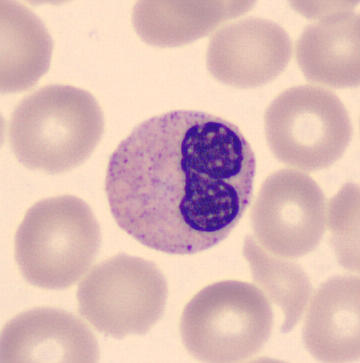Stab cell. Peripheral blood smear.